40× oil immersion · bone marrow smear.
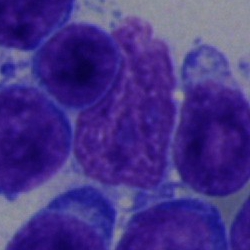 Specimen: bone marrow aspirate smear.
Cell: blast cell.